Peripheral blood smear.
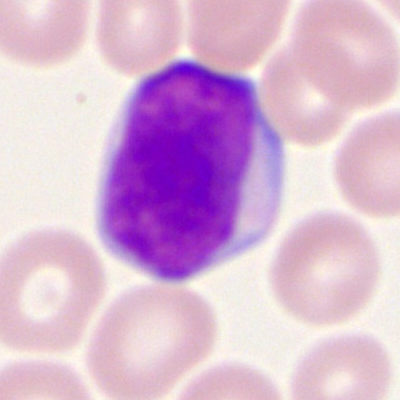 This is a myeloid blast.